May-Grünwald-Giemsa/Pappenheim stain; bone marrow smear
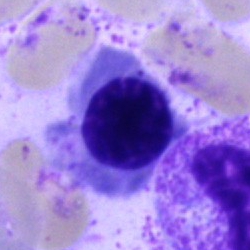Impression — normoblast.